MGG-stained; bone marrow aspirate smear; cell of interest centered in the field.
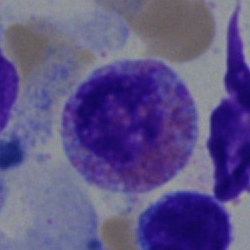 Impression — eosinophil.